Bone marrow aspirate smear: 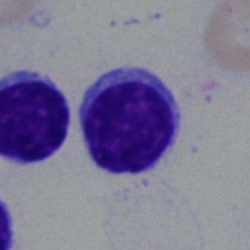

Specimen: bone marrow aspirate smear.
Cell: lymphocyte.
Lineage: lymphoid.